Cropped around one cell; bone marrow aspirate smear; Pappenheim-stained — 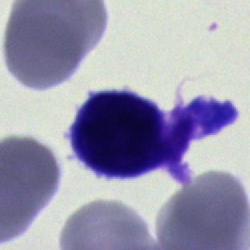

Morphological class — lymphocyte.